Bone marrow smear:
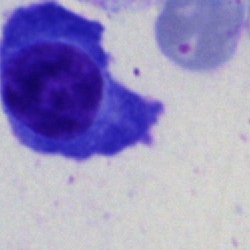 {"cell_type": "plasmacyte", "lineage": "lymphoid"}